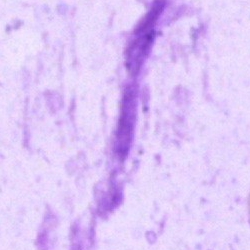Q: What is shown here?
A: It is an artefact.